Bone marrow aspirate smear; May-Grünwald-Giemsa stain; single-cell crop
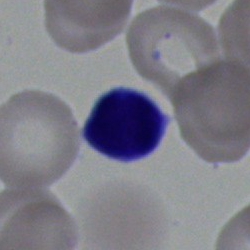
Showing a lymphocyte.